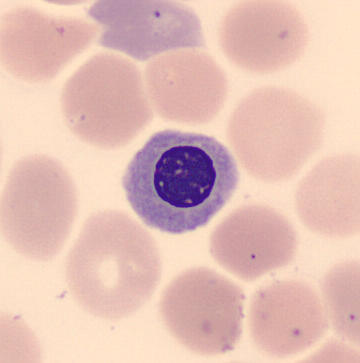

Acquisition: Peripheral blood smear · CellaVision DM96.
A nucleated red cell.